Bone marrow smear · 40× oil immersion:
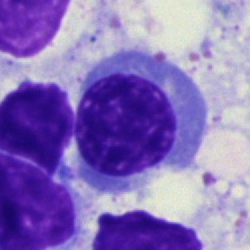
Cell — erythroblast.